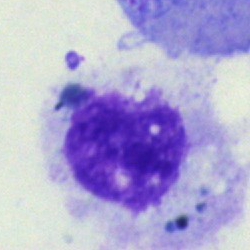Morphological class = artefact.